Bone marrow smear — 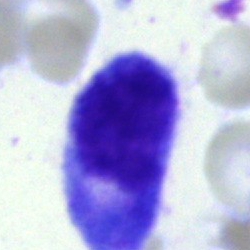Q: What type of cell is this?
A: Monocyte.